May-Grünwald-Giemsa/Pappenheim stain; bone marrow aspirate smear — 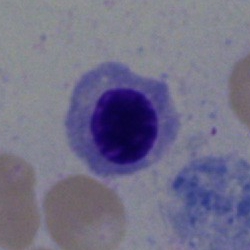

{"cell_type": "erythroblast"}